Bone marrow aspirate smear:
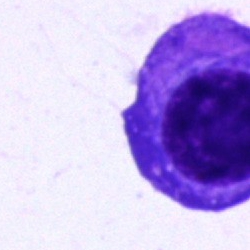

The cell type is plasma cell.